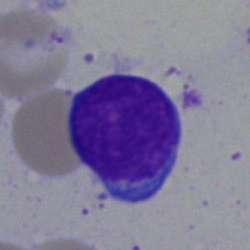Classification — lymphocyte.